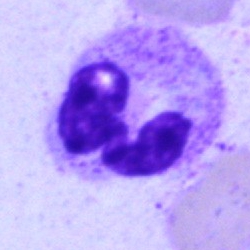
A polymorphonuclear neutrophil.